Bone marrow smear — 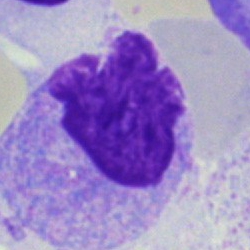 The cell shown is an artifact.